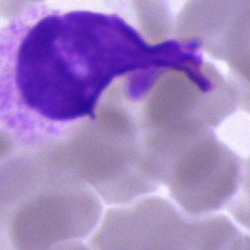Specimen: bone marrow aspirate smear.
Cell: artefact.